360×363 px. MGG stain. Peripheral blood film — 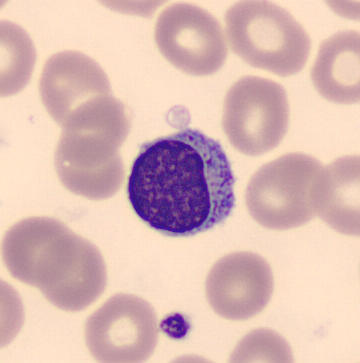

The cell is lymphocyte.